Bone marrow smear
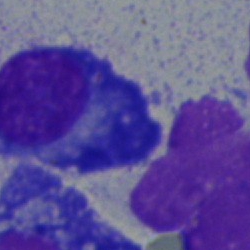 This is a plasmacyte.